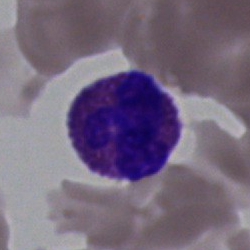 Q: What cell is this?
A: This is an eosinophilic granulocyte.